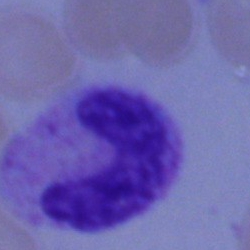 Morphology → band-form neutrophil.